Bone marrow smear:
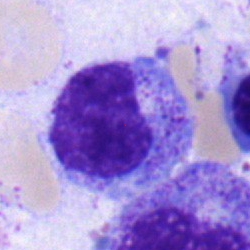Showing a metamyelocyte.